Field centered on one cell. Imaged on a CellaVision DM96 analyser. Peripheral blood smear
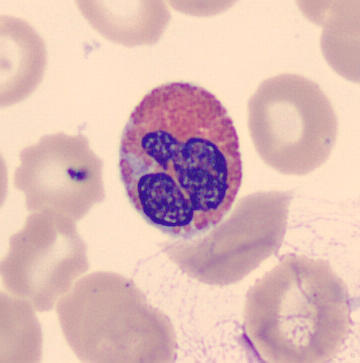

Showing an eosinophil.